40× oil immersion; bone marrow aspirate smear — 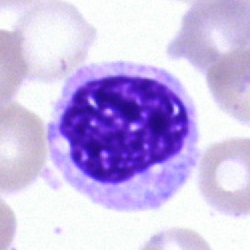
{"cell_type": "myelocyte", "lineage": "myeloid"}